Bone marrow smear
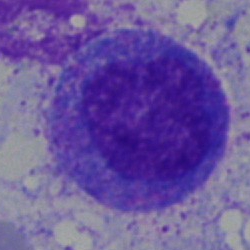 Specimen: bone marrow smear.
Cell type: promyelocyte.
Lineage: myeloid.